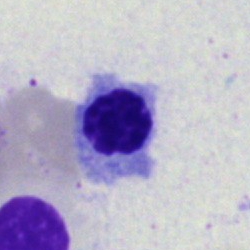

{"cell_type": "nucleated red blood cell"}